Peripheral blood smear · 400×400
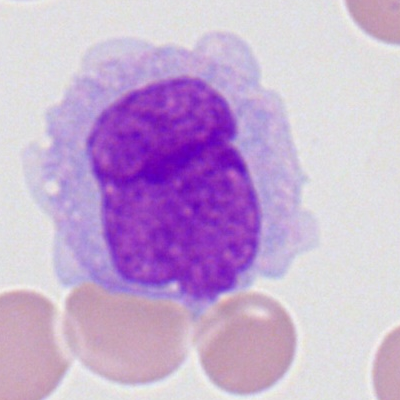 Impression — monocyte.